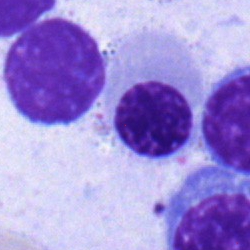

Q: What is shown here?
A: This is a nucleated red blood cell.